Bone marrow smear:
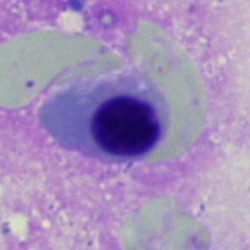Specimen: bone marrow aspirate smear.
Morphological class: nucleated red cell.
Lineage: erythroid.